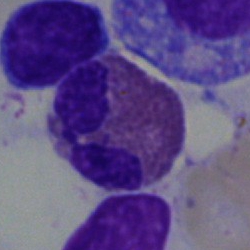 Specimen: bone marrow smear.
Classification: eosinophil.